Bone marrow smear
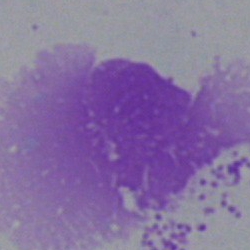

Specimen: bone marrow smear.
Cell type: artefact.